Peripheral blood smear. Image size 400×400 — 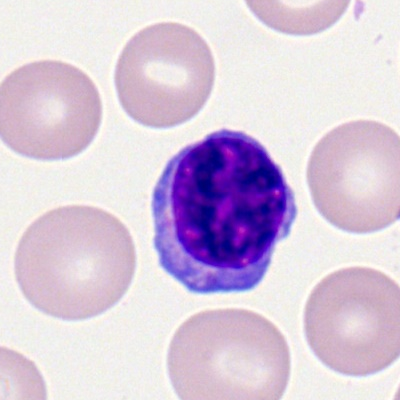 Q: What cell is this?
A: This is a lymphocyte.